Bone marrow aspirate smear — 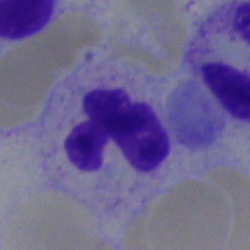

This is a segmented neutrophil.